250×250 px · bone marrow smear: 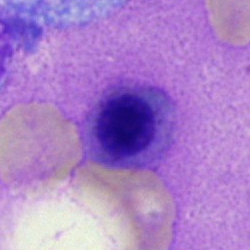 Morphology consistent with a normoblast.